Bone marrow smear — 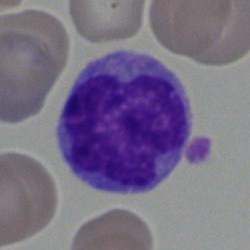Cell at the center identified as a monocyte.